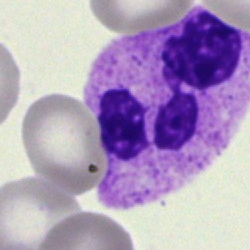Bone marrow smear showing a polymorphonuclear neutrophil.